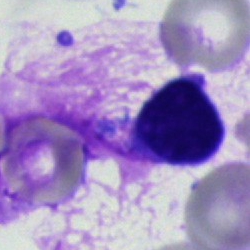Q: What is shown here?
A: An artifact.